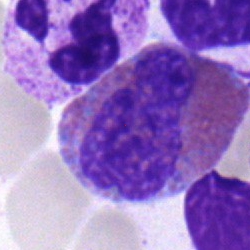Cell type — eosinophil.